Pappenheim-stained · bone marrow aspirate smear:
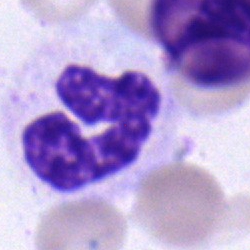

Specimen: bone marrow aspirate smear.
Morphological class: neutrophil (band).